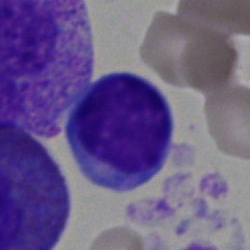
Specimen: bone marrow smear.
Cell: lymphocyte.
Lineage: lymphoid.